Pappenheim-stained. Bone marrow aspirate smear — 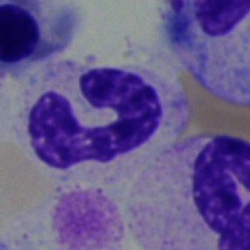
{"cell_type": "band neutrophil", "lineage": "myeloid"}